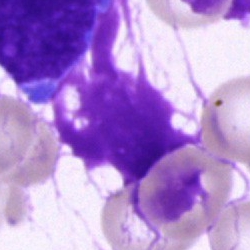Cell = artefact.